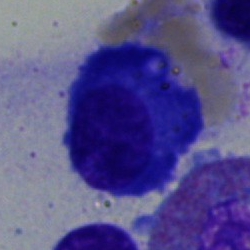{"cell_type": "plasmacyte", "lineage": "lymphoid"}